Bone marrow smear — 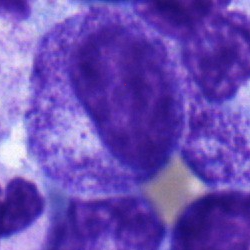

Myelocyte.